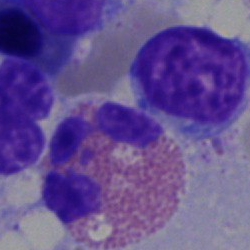
Morphology — eosinophil.